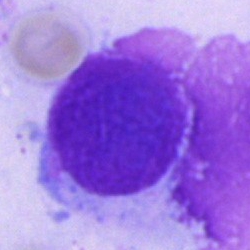

Classification: artefact.